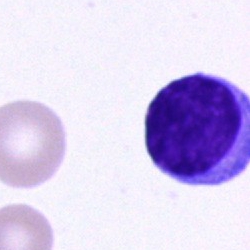
Cell type — lymphocyte.